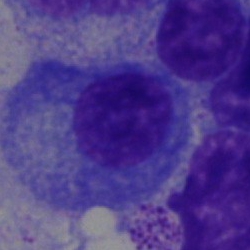

Q: What cell is this?
A: A plasma cell.